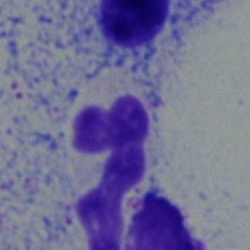 Cell: neutrophil (segmented).